250 by 250 pixels · bone marrow smear:
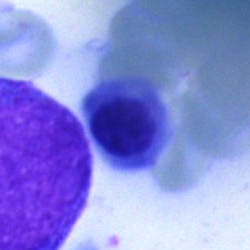

Morphology → normoblast.